Peripheral blood smear
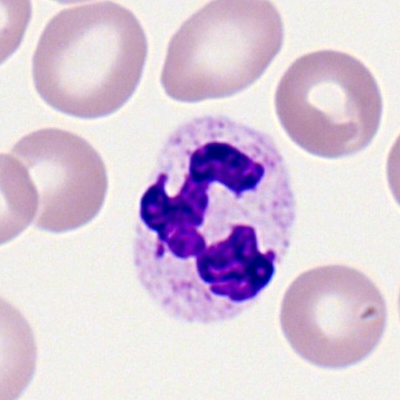

Specimen: peripheral blood film.
Cell type: neutrophil (segmented).
Lineage: myeloid.